Peripheral blood smear — 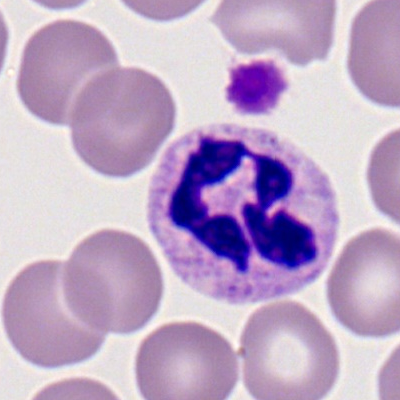The cell is polymorphonuclear neutrophil.